Bone marrow aspirate smear: 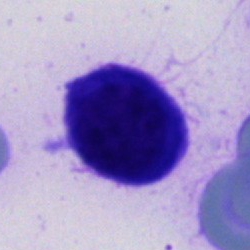Morphology consistent with an unidentifiable cell.